Pappenheim-stained · bone marrow smear
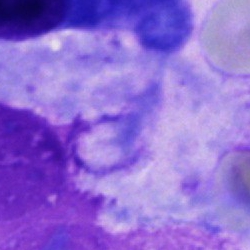Specimen: bone marrow smear.
Morphological class: other cell type.